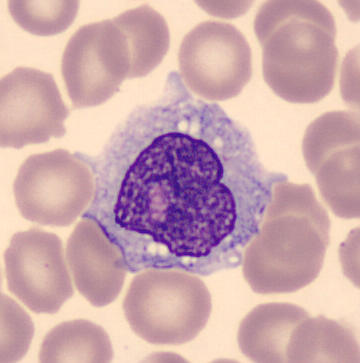 The morphological class is monocyte. Acquisition: CellaVision DM96 digital cell image · peripheral blood smear.